Cropped around one cell · 250×250 px · bone marrow aspirate smear
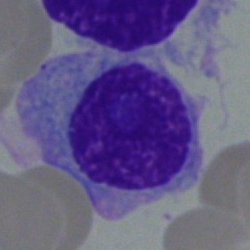Q: What type of cell is this?
A: This is a plasmacyte.